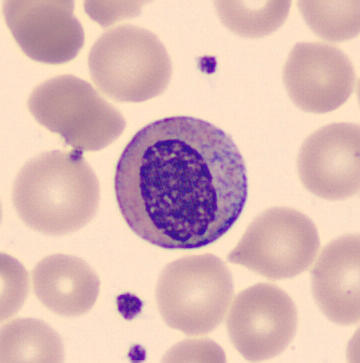
CellaVision DM96 digital cell image · peripheral blood film.

Morphology consistent with a myelocyte.